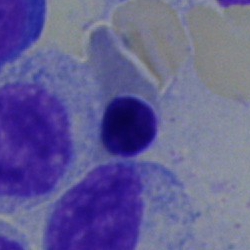

The morphological class is nucleated red blood cell.